Bone marrow aspirate smear
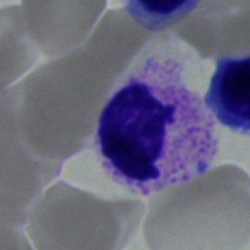 A polymorphonuclear neutrophil.